Bone marrow aspirate smear:
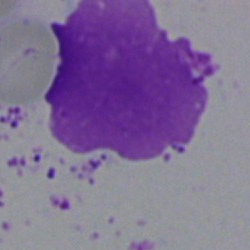

An artefact.